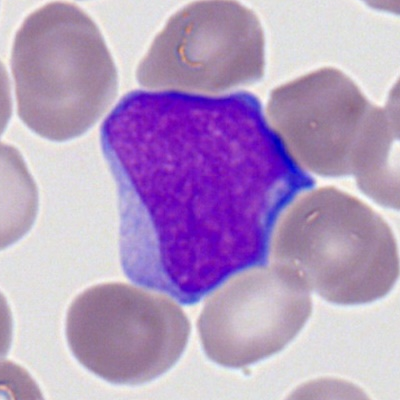Myeloblast.